Peripheral blood smear · 400 by 400 pixels
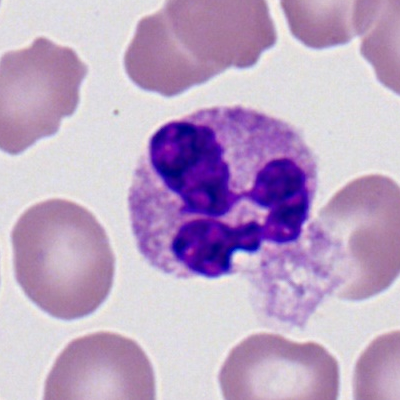 Q: What cell is this?
A: A polymorphonuclear neutrophil.